Bone marrow aspirate smear: 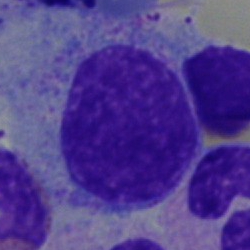

Showing a myelocyte.